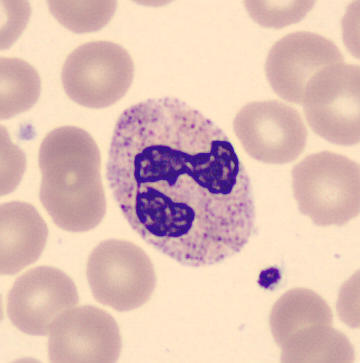

Specimen: peripheral blood film.
Classification: polymorphonuclear neutrophil.
Lineage: myeloid.
Acquisition: Imaged on a CellaVision DM96 analyser.